Bone marrow aspirate smear: 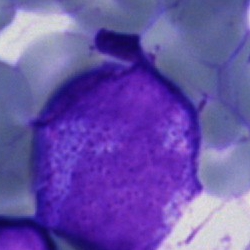
Specimen: bone marrow aspirate smear.
Cell type: blast cell.